Brightfield, 40× oil-immersion objective. Bone marrow smear.
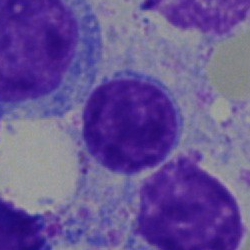

Specimen: bone marrow smear.
Classification: lymphocyte.
Lineage: lymphoid.